Bone marrow smear. Cropped around one cell:
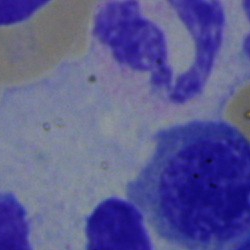

Morphology — neutrophil (segmented).